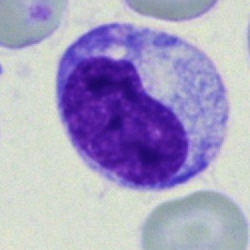
Q: What is the morphological classification of this cell?
A: Metamyelocyte.